Bone marrow aspirate smear; cropped around one cell: 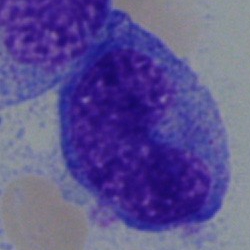
Morphology → blast.